Bone marrow smear. Brightfield, 40× oil-immersion objective
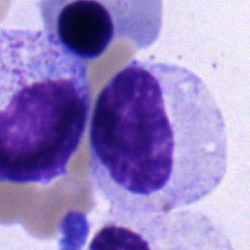Q: What type of cell is this?
A: Neutrophil (segmented).